Bone marrow aspirate smear
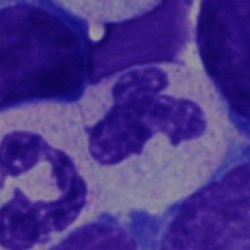 Morphology consistent with a neutrophil (segmented).